Brightfield microscopy, 40× oil immersion. Bone marrow smear
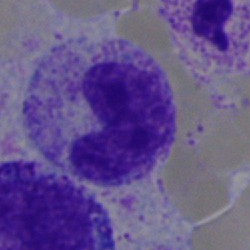

Morphological class: stab cell.